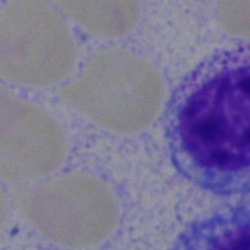
Specimen: bone marrow aspirate smear.
Classification: unidentifiable cell.